Bone marrow smear; 40× oil immersion:
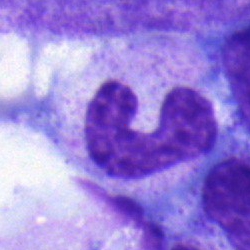 Cell at the center identified as a band neutrophil.